Bone marrow aspirate smear — 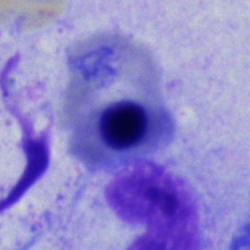Nucleated red cell.